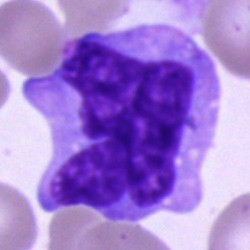

Morphological class: monocyte.